Single-cell crop · 40× objective, oil immersion · bone marrow aspirate smear — 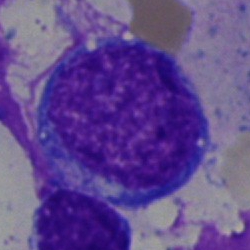Blast.